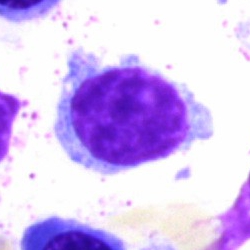
Showing a lymphocyte.